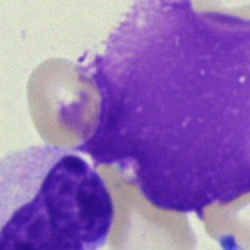

Cell = artefact.